Bone marrow smear; image size 250×250; 40× objective, oil immersion — 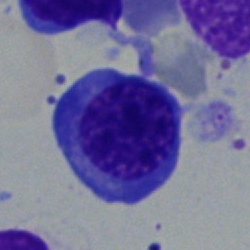 Morphology consistent with a nucleated red cell.